Bone marrow aspirate smear.
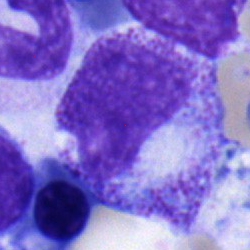

Showing a metamyelocyte.